Bone marrow aspirate smear:
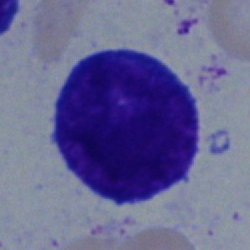

Morphology consistent with a progranulocyte.